Bone marrow aspirate smear.
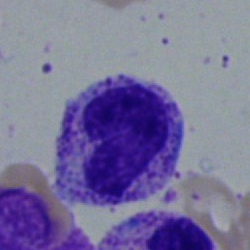
This is a neutrophil (band).